Bone marrow aspirate smear · May-Grünwald-Giemsa stain
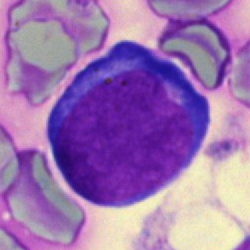This is a pronormoblast.